Bone marrow smear: 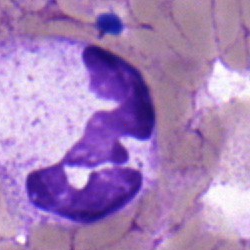 Neutrophil (segmented).